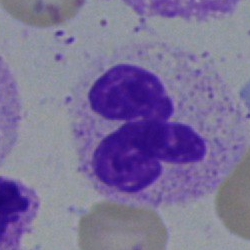
{"cell_type": "polymorphonuclear neutrophil"}